Bone marrow aspirate smear.
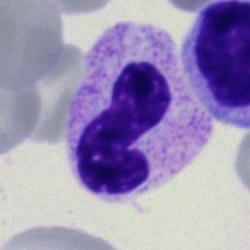

Morphological class: stab cell.